Bone marrow aspirate smear. 250×250. Pappenheim-stained:
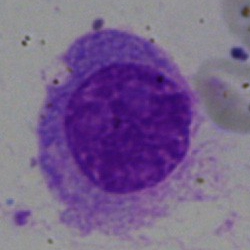
Classification: artifact.